Bone marrow smear
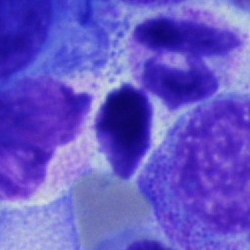

Cell at the center identified as a lymphocyte.